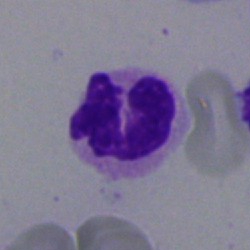 Morphology → polymorphonuclear neutrophil.